40× objective, oil immersion; bone marrow aspirate smear; cell of interest centered in the field
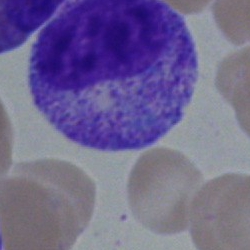
The cell shown is a myelocyte.